250×250; bone marrow aspirate smear
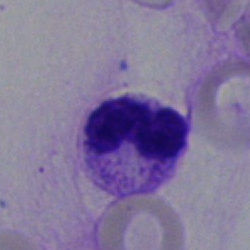 Q: What is shown here?
A: Neutrophil (segmented).